Bone marrow aspirate smear:
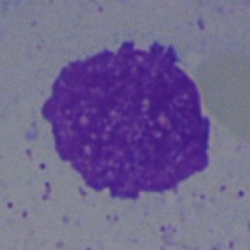 Impression — artefact.